250×250 px. Bone marrow aspirate smear: 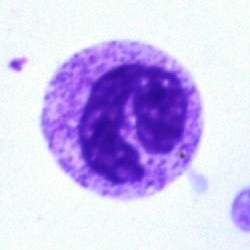{"cell_type": "polymorphonuclear neutrophil", "lineage": "myeloid"}